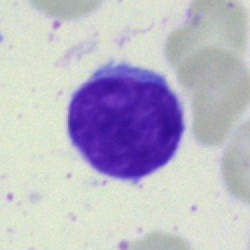
Impression → lymphocyte.